Bone marrow aspirate smear; MGG-stained:
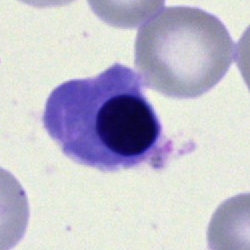
Classification — erythroblast.